Bone marrow smear; brightfield, 40× oil-immersion objective
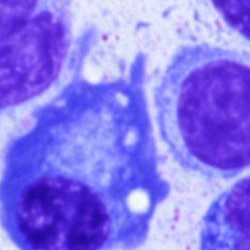

Classification = plasmacyte.